Peripheral blood film:
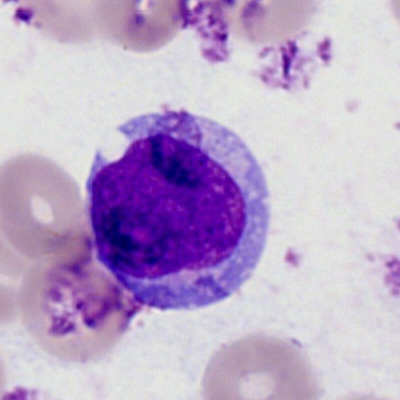 Cell at the center identified as a myeloid blast.